Pappenheim-stained; bone marrow aspirate smear: 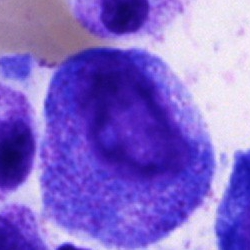

Specimen: bone marrow smear.
Cell: promyelocyte.
Lineage: myeloid.